Cell of interest centered in the field. Bone marrow smear.
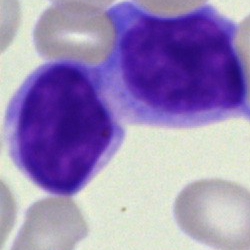
This is a lymphocyte.